250 by 250 pixels; bone marrow aspirate smear.
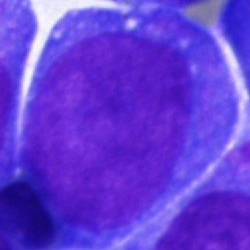

The cell shown is a blast.